Bone marrow aspirate smear: 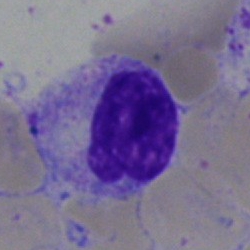This is a myelocyte.